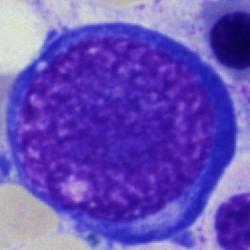 The cell shown is a proerythroblast.